40× oil immersion. MGG-stained. Bone marrow smear.
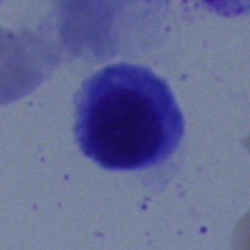 Cell type = erythroblast.